Peripheral blood film. Romanowsky-type stain
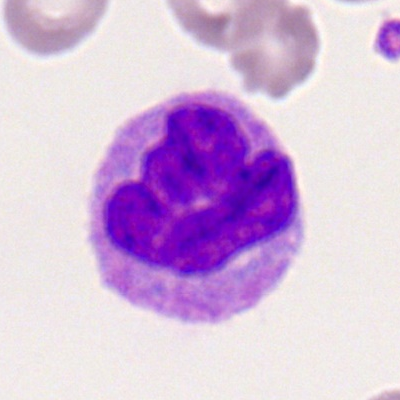This is a monocyte.